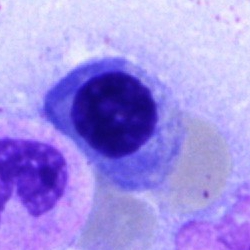The cell is normoblast.